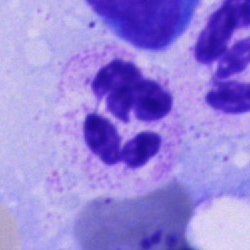

Q: What type of cell is this?
A: This is a polymorphonuclear neutrophil.